Bone marrow smear — 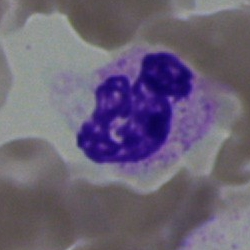

Morphological class: neutrophil (segmented).